Bone marrow aspirate smear. 40× oil immersion:
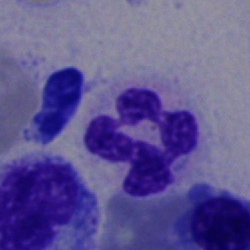

Showing a segmented neutrophil.